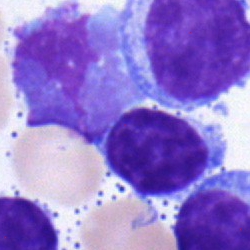
Q: What is shown here?
A: Lymphocyte.